Bone marrow aspirate smear:
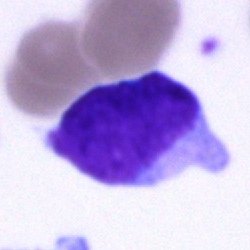
{"cell_type": "blast"}